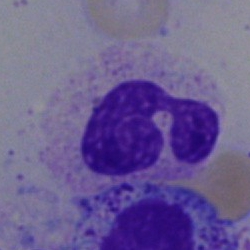 Specimen: bone marrow aspirate smear.
Classification: polymorphonuclear neutrophil.
Lineage: myeloid.